Bone marrow aspirate smear:
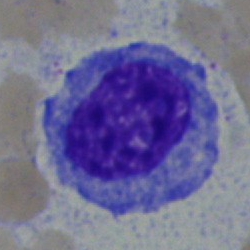

This is a myelocyte.